Bone marrow aspirate smear — 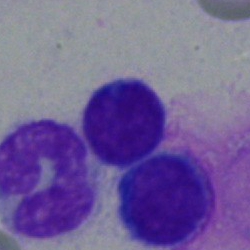 Q: What is the morphological classification of this cell?
A: It is a lymphocyte.